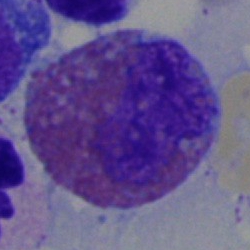 {"cell_type": "eosinophil"}